Single-cell crop; bone marrow aspirate smear.
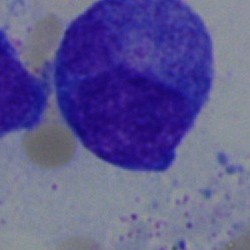
Cell type — promyelocyte.